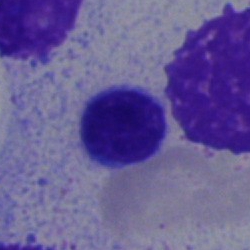 Bone marrow smear showing a lymphocyte.